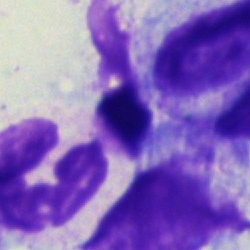Impression — artefact.